Bone marrow smear:
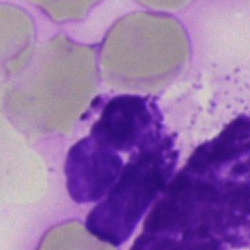
{"cell_type": "artifact"}